Bone marrow smear. Cell of interest centered in the field
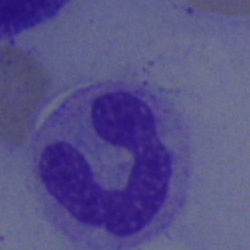 A neutrophil (band).